Single-cell crop. Bone marrow smear — 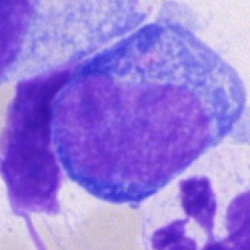Q: Which cell type is shown here?
A: A blast cell.